Bone marrow aspirate smear
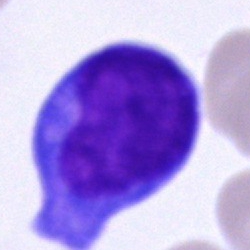

Specimen: bone marrow aspirate smear.
Cell type: blast.